Bone marrow smear.
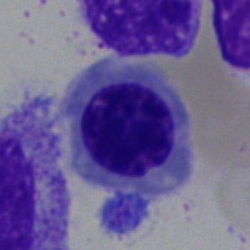
A nucleated red blood cell.